Bone marrow smear: 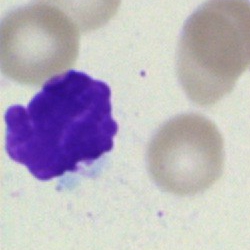Cell — artefact.